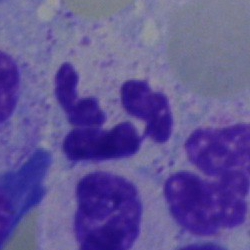

A segmented neutrophil.